Bone marrow smear. Pappenheim-stained
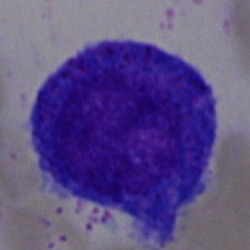

The cell shown is a promyelocyte.